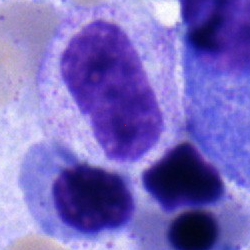 Q: What is shown here?
A: Metamyelocyte.